Bone marrow aspirate smear.
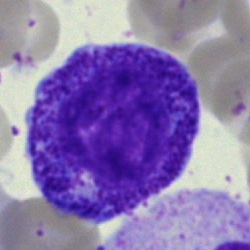Morphological class = myelocyte.